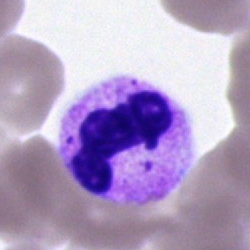The morphological class is segmented neutrophil.